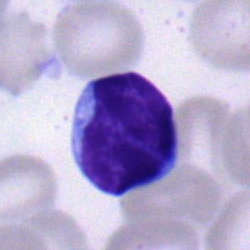The cell shown is a lymphocyte.